Bone marrow smear
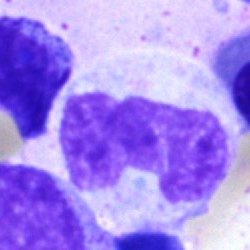
The cell is band-form neutrophil.